Peripheral blood film; 400 by 400 pixels: 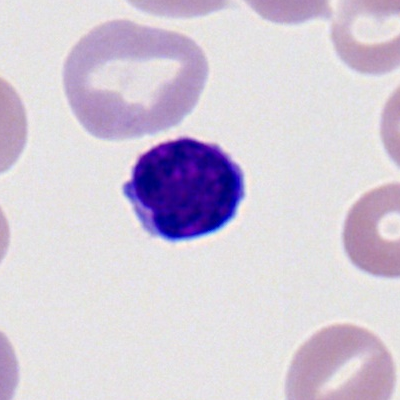 Typical lymphocyte.